Bone marrow smear: 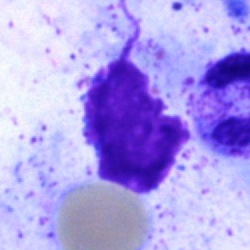 Q: What is shown here?
A: It is an artifact.